Bone marrow aspirate smear — 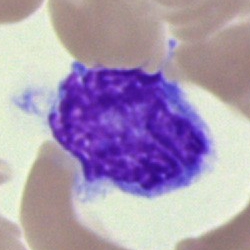Specimen: bone marrow aspirate smear.
Morphological class: lymphocyte.